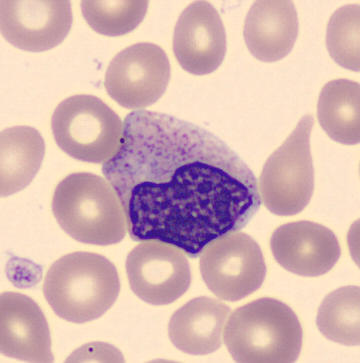

Peripheral blood smear. Showing a metamyelocyte.